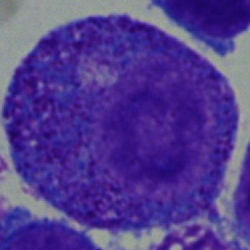Impression → progranulocyte.